Bone marrow aspirate smear; May-Grünwald-Giemsa/Pappenheim stain: 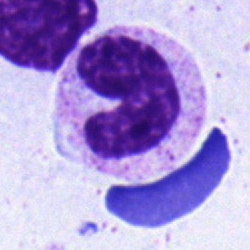

Specimen: bone marrow aspirate smear.
Classification: band-form neutrophil.